Bone marrow aspirate smear
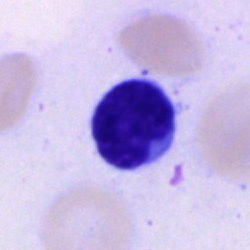Cell type: lymphocyte.